Bone marrow aspirate smear; May-Grünwald-Giemsa stain: 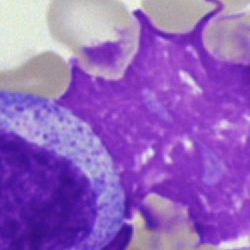Specimen: bone marrow aspirate smear.
Morphological class: artefact.